Bone marrow aspirate smear:
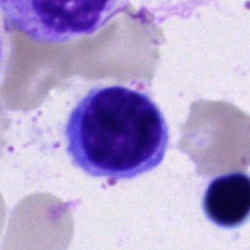 Q: Identify the cell.
A: This is a plasma cell.